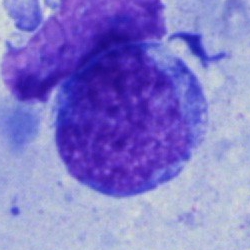
Q: What type of cell is this?
A: Blast.